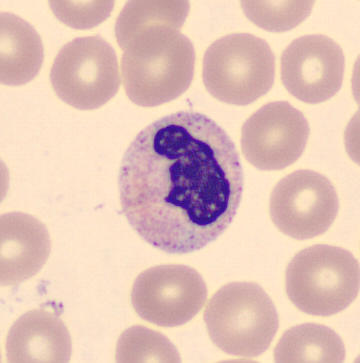Q: What is this?
A: This is a neutrophil (band).